Bone marrow aspirate smear · 40× objective, oil immersion · Pappenheim-stained — 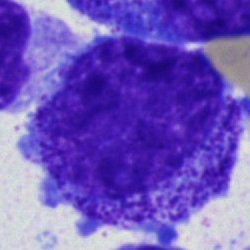Showing a progranulocyte.